May-Grünwald-Giemsa/Pappenheim stain. Bone marrow smear
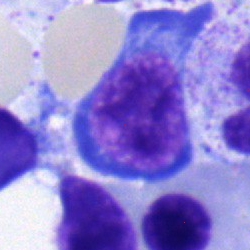 The cell type is proerythroblast.